Bone marrow smear:
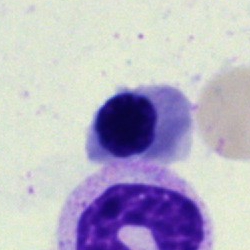
Specimen: bone marrow aspirate smear.
Classification: nucleated red blood cell.
Lineage: erythroid.